Single-cell crop; bone marrow smear — 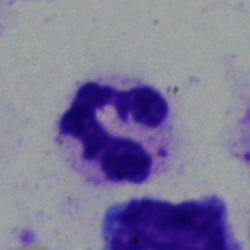 A neutrophil (segmented).